Field centered on one cell · bone marrow smear.
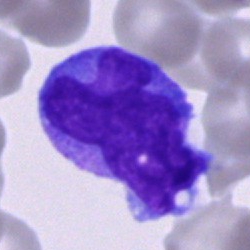Cell — monocyte.